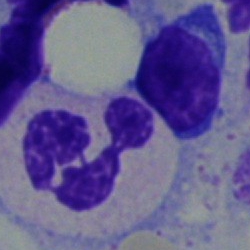

Single-cell crop from a bone marrow smear: neutrophil (segmented).